Bone marrow smear — 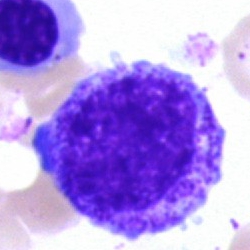 Cell at the center identified as a myelocyte.